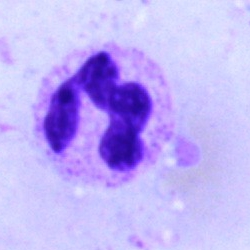
Q: What is the morphological classification of this cell?
A: A neutrophil (segmented).